Bone marrow smear; image size 250×250.
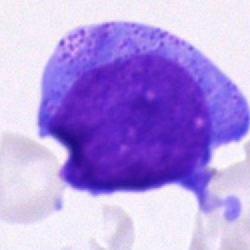The morphological class is progranulocyte.